Bone marrow aspirate smear
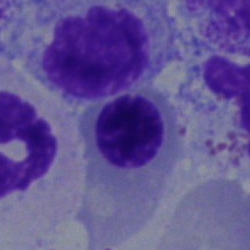 Specimen: bone marrow smear.
Morphological class: erythroblast.